Bone marrow aspirate smear.
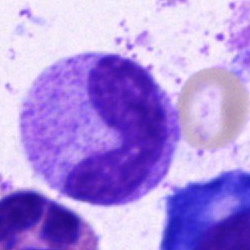Band-form neutrophil.